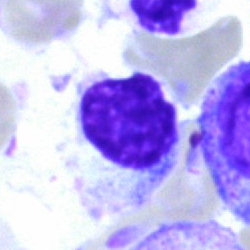 Morphology consistent with an artifact.